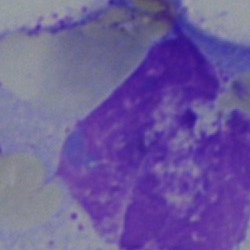 Q: What is shown here?
A: It is an artefact.